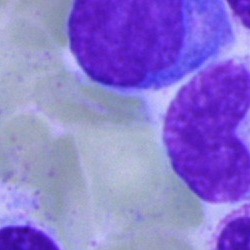
Specimen: bone marrow aspirate smear.
Cell type: artifact.